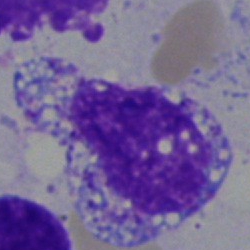Classification — blast.